May Grünwald-Giemsa stain. Peripheral blood smear — 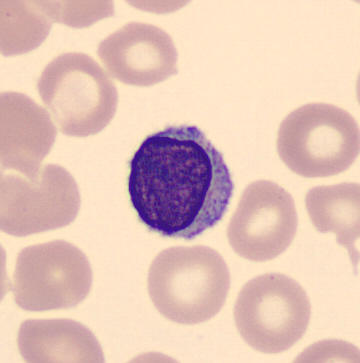

Showing a lymphocyte.